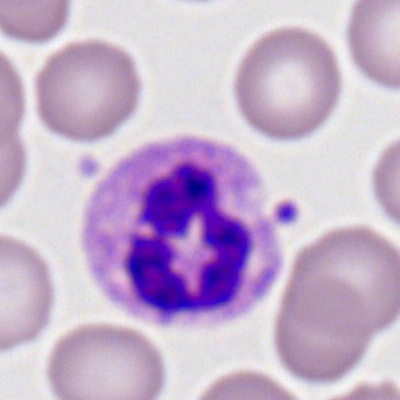
Specimen: peripheral blood smear.
Cell type: segmented neutrophil.
Lineage: myeloid.